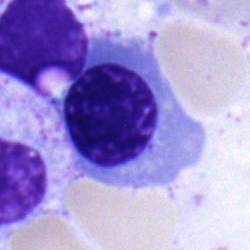
Classification — normoblast.